Bone marrow smear. Cell of interest centered in the field. May-Grünwald-Giemsa/Pappenheim stain: 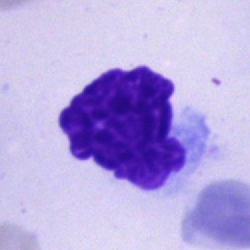
Morphology consistent with an artefact.